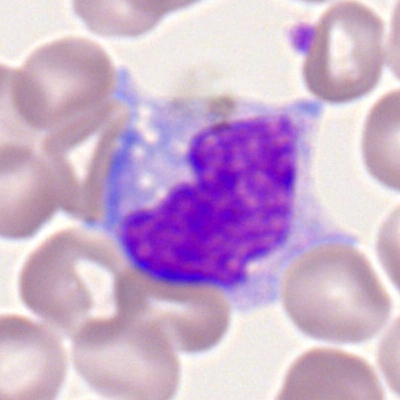 Cell — monocyte.